400×400. Peripheral blood smear.
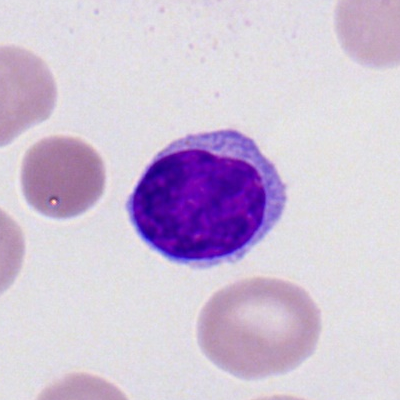
Q: Which cell type is shown here?
A: A typical lymphocyte.